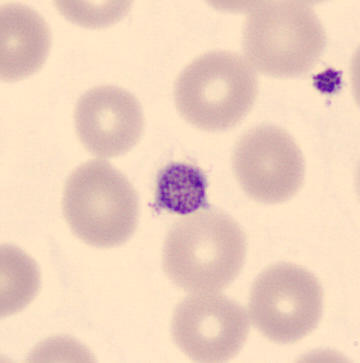
Showing a platelet (thrombocyte).
MGG stain · peripheral blood film · 360×363.